Cropped around one cell · bone marrow smear · 40× oil immersion — 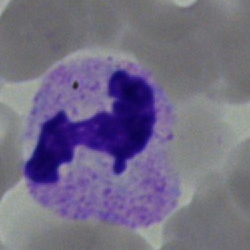
Q: What is shown here?
A: It is a neutrophil (segmented).